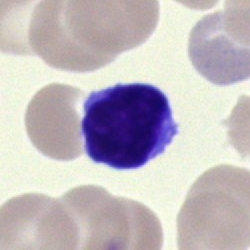
Q: What type of cell is this?
A: It is a lymphocyte.